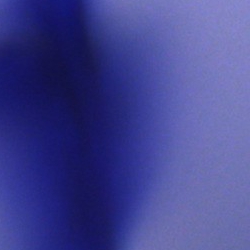 This is an artefact.